Brightfield microscopy, 40× oil immersion; MGG-stained; bone marrow smear: 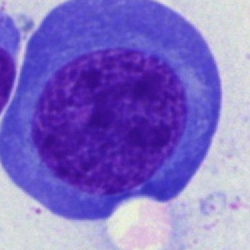 Morphology consistent with a nucleated red blood cell.